Bone marrow smear. Field centered on one cell
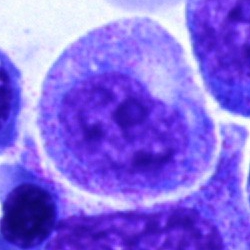

Q: What is the morphological classification of this cell?
A: It is a promyelocyte.